Bone marrow aspirate smear:
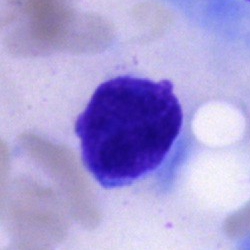 Q: What is shown here?
A: This is an artefact.